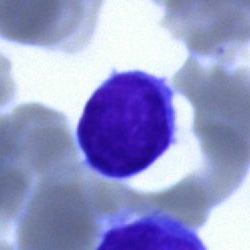
Impression — lymphocyte.